Bone marrow aspirate smear:
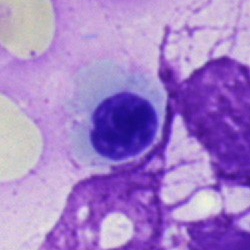 Cell: nucleated red cell.